250×250 px. Bone marrow smear — 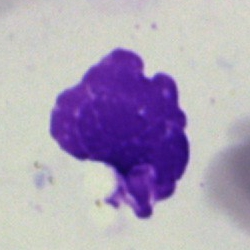Cell = artefact.